Pappenheim-stained; bone marrow aspirate smear.
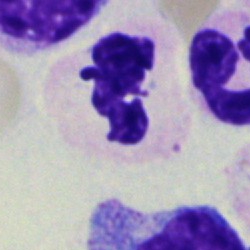Morphological class = segmented neutrophil.